Bone marrow smear.
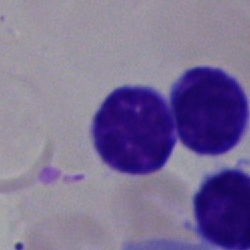
Specimen: bone marrow aspirate smear.
Classification: lymphocyte.